Bone marrow smear; 40× objective, oil immersion:
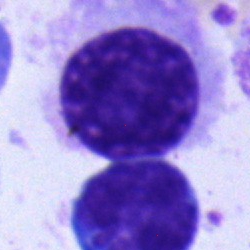

Cell at the center identified as a plasmacyte.